Bone marrow aspirate smear; brightfield microscopy, 40× oil immersion:
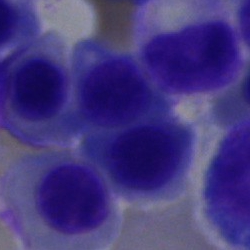 Morphology — erythroblast.